Image size 250×250 · bone marrow smear · cell of interest centered in the field
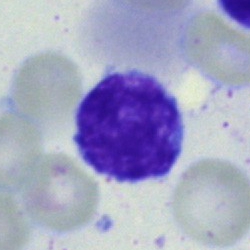 This is a lymphocyte.